Cell of interest centered in the field · brightfield, 40× oil-immersion objective · bone marrow smear:
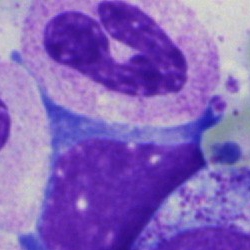 {"cell_type": "neutrophil (segmented)", "lineage": "myeloid"}